Bone marrow smear
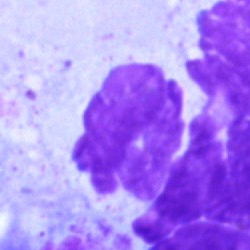

Morphological class = artefact.